Bone marrow smear · Pappenheim-stained:
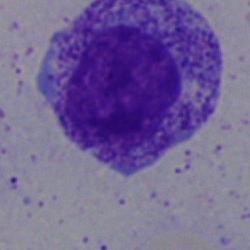
Specimen: bone marrow aspirate smear.
Cell type: myelocyte.
Lineage: myeloid.